Bone marrow aspirate smear — 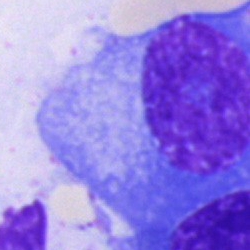 Cell = plasmacyte.